Bone marrow aspirate smear:
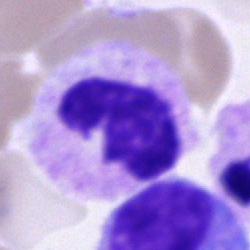Specimen: bone marrow aspirate smear.
Classification: segmented neutrophil.